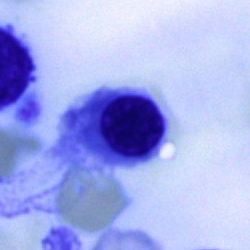 Morphology — normoblast.